Bone marrow aspirate smear:
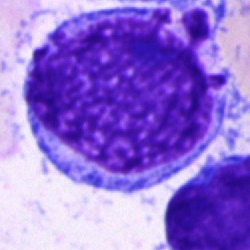 Morphological class — blast cell.